Bone marrow aspirate smear
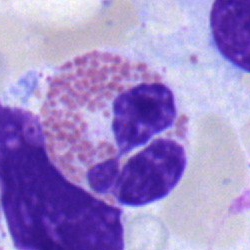
The cell shown is an eosinophilic granulocyte.